Single-cell crop; bone marrow aspirate smear: 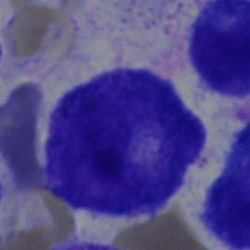

Impression — promyelocyte.